Bone marrow aspirate smear — 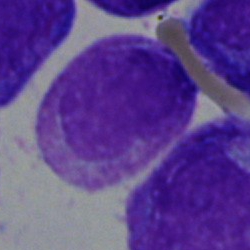

Promyelocyte.